Bone marrow aspirate smear:
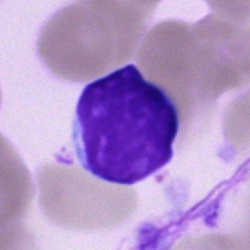
Specimen: bone marrow aspirate smear.
Classification: lymphocyte.
Lineage: lymphoid.